Bone marrow smear: 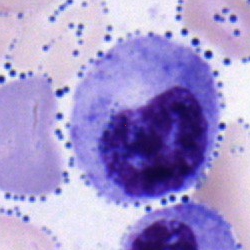

Morphological class: metamyelocyte.